Bone marrow aspirate smear: 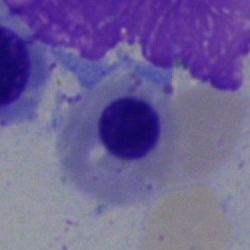Showing an erythroblast.